Bone marrow aspirate smear. 250×250 px — 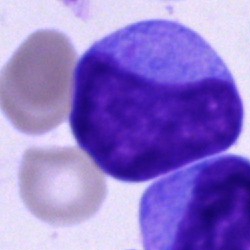
Showing a blast cell.